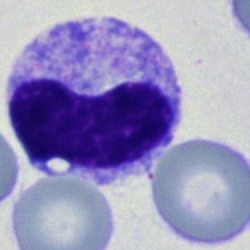

Cell at the center identified as a metamyelocyte.